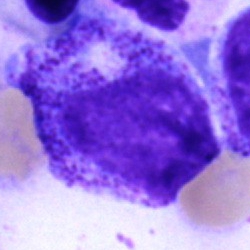 Q: What is the morphological classification of this cell?
A: A progranulocyte.